MGG-stained · cropped around one cell · bone marrow smear:
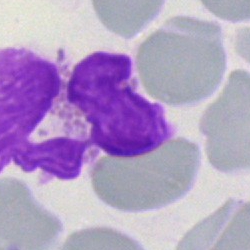 Morphology → neutrophil (segmented).